Bone marrow smear.
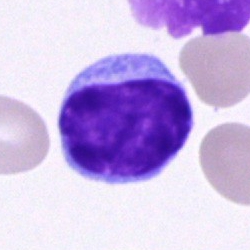
Cell = lymphocyte.